Bone marrow smear · Pappenheim-stained
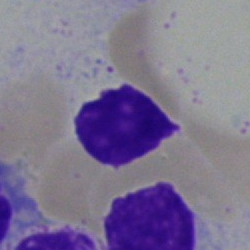

Q: What is shown here?
A: It is an artifact.